Bone marrow aspirate smear
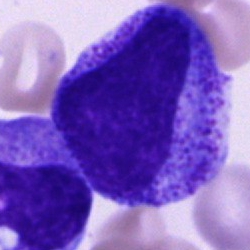
The cell is progranulocyte.